Bone marrow smear. Single-cell crop:
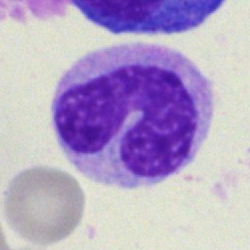Morphology consistent with a neutrophil (band).